Bone marrow aspirate smear
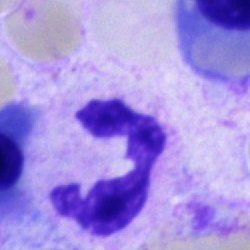
Cell: neutrophil (segmented).